Bone marrow smear:
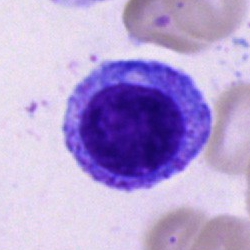
Impression — progranulocyte.